May-Grünwald-Giemsa stain. Bone marrow aspirate smear. 250 by 250 pixels
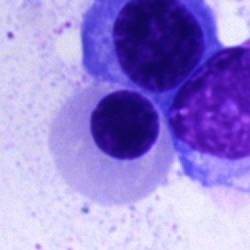 Q: What cell is this?
A: Erythroblast.